Bone marrow aspirate smear: 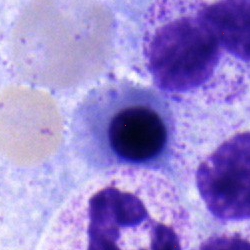The classification is normoblast.